Bone marrow smear: 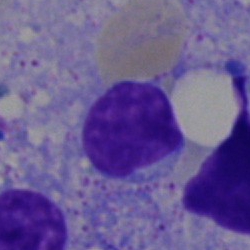
Morphology consistent with a lymphocyte.